250 by 250 pixels · bone marrow aspirate smear · cropped around one cell
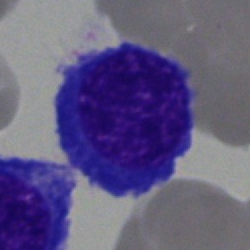 Cell type = erythroblast.